Bone marrow aspirate smear — 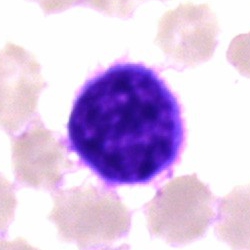Showing a lymphocyte.